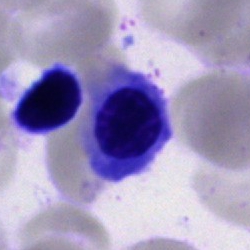Impression → nucleated red blood cell.